Single-cell crop · Romanowsky-stained · peripheral blood film.
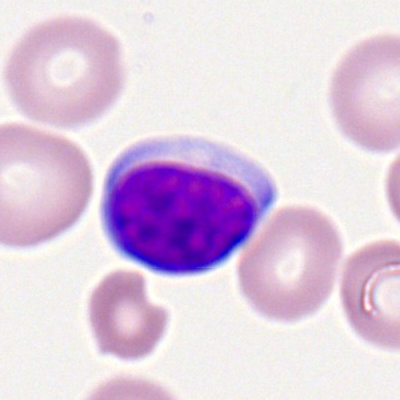

Typical lymphocyte.